Bone marrow smear · cropped around one cell:
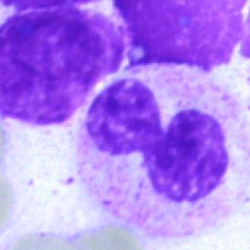

Cell = segmented neutrophil.